Field centered on one cell; peripheral blood film — 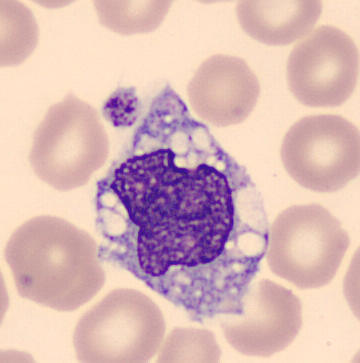 Q: What is shown here?
A: Monocyte.